Bone marrow aspirate smear
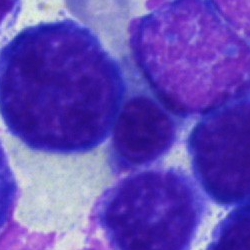

A nucleated red cell.